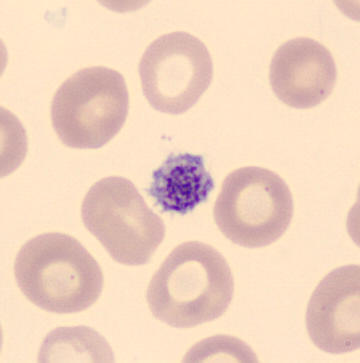
This is a thrombocyte.
CellaVision DM96; peripheral blood smear; MGG stain.